Bone marrow smear; Pappenheim-stained; brightfield, 40× oil-immersion objective — 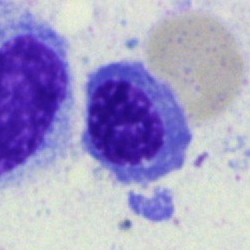 A normoblast.